Bone marrow aspirate smear
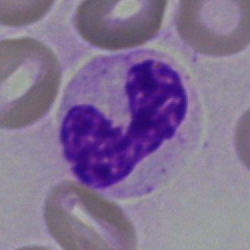

Cell: band-form neutrophil.